Bone marrow aspirate smear · cell of interest centered in the field: 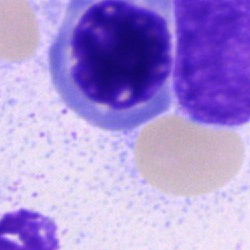

Q: What cell is this?
A: A normoblast.